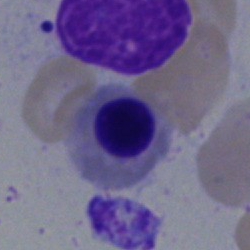Morphology — erythroblast.